Bone marrow smear. 250 by 250 pixels:
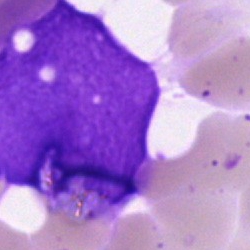 The cell shown is an artefact.